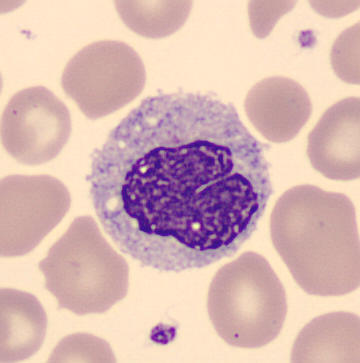 Peripheral blood smear; CellaVision DM96.
The morphological class is monocyte.